250 by 250 pixels · 40× objective, oil immersion · bone marrow smear.
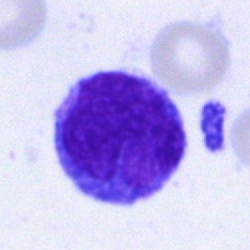

Classification = lymphocyte.